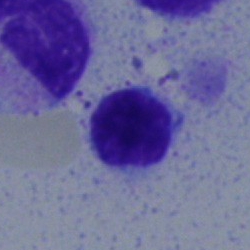
The cell is lymphocyte.